Cell of interest centered in the field; 250×250 px; bone marrow aspirate smear — 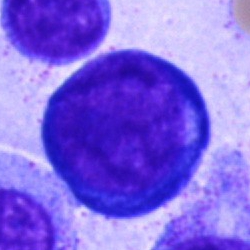 This is a pronormoblast.